May-Grünwald-Giemsa/Pappenheim stain; brightfield, 40× oil-immersion objective; bone marrow aspirate smear: 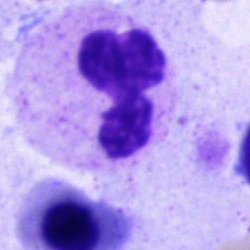Q: What is shown here?
A: Polymorphonuclear neutrophil.